Bone marrow aspirate smear: 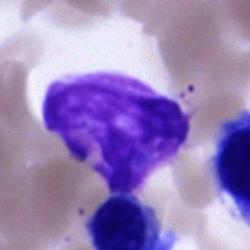
An artifact.